250×250; field centered on one cell; bone marrow aspirate smear — 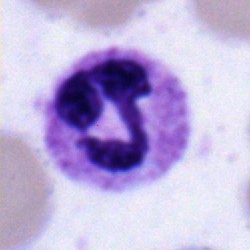Q: Identify the cell.
A: Polymorphonuclear neutrophil.